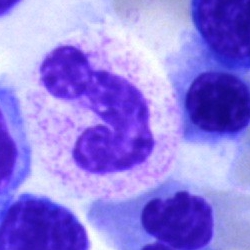 Single-cell crop from a bone marrow smear: neutrophil (segmented).